Bone marrow aspirate smear — 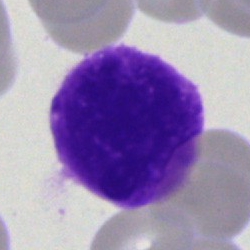

Impression — artifact.